Bone marrow smear.
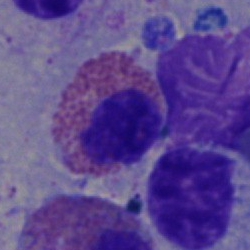 Specimen: bone marrow smear.
Cell: eosinophilic granulocyte.